Peripheral blood smear; single-cell crop; image size 400×400 — 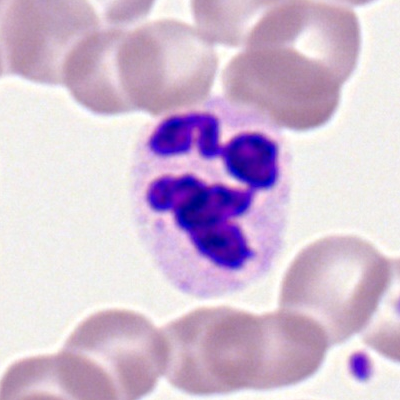 Cell — neutrophil (segmented).